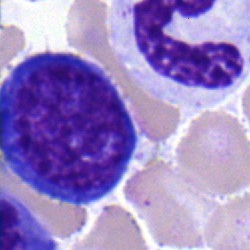 A normoblast.